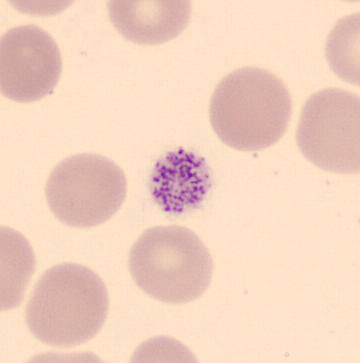The morphological class is platelet (thrombocyte). Preparation: Peripheral blood smear.